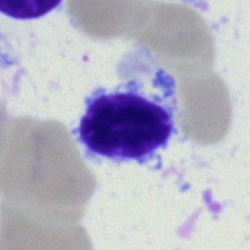

A lymphocyte.